Bone marrow smear.
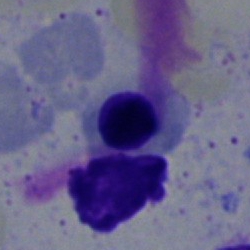
{"cell_type": "erythroblast"}